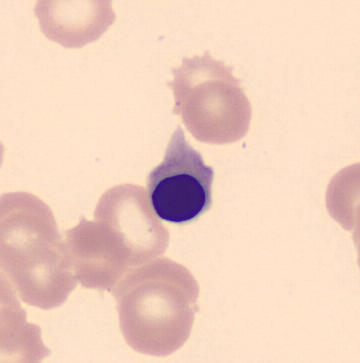

Peripheral blood smear.

Impression → nucleated red cell.